Bone marrow smear:
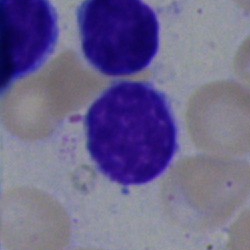 A lymphocyte.